Bone marrow smear:
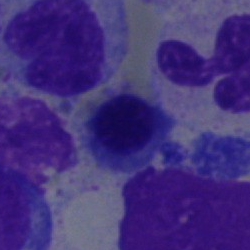 Impression → nucleated red cell.